Bone marrow smear: 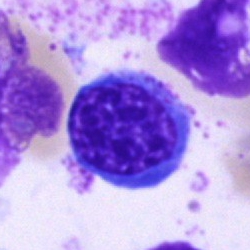

Q: What is shown here?
A: Normoblast.